Bone marrow smear — 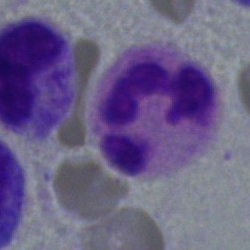

{"cell_type": "polymorphonuclear neutrophil", "lineage": "myeloid"}